Cropped around one cell · bone marrow smear · 40× oil immersion — 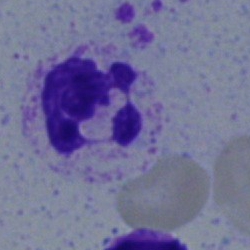

The cell shown is a segmented neutrophil.